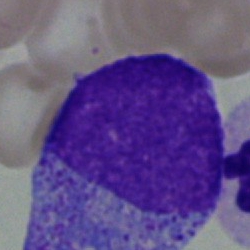
The classification is myelocyte.